250×250 · bone marrow aspirate smear.
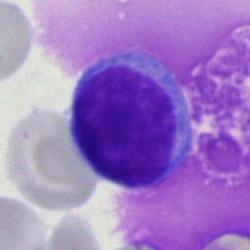
Q: Identify the cell.
A: A lymphocyte.